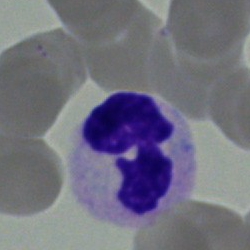
Cell at the center identified as a polymorphonuclear neutrophil.